Bone marrow aspirate smear — 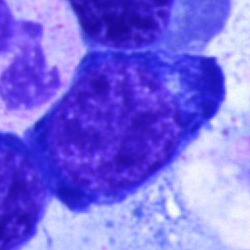
Impression → nucleated red blood cell.